Bone marrow smear. Cropped around one cell: 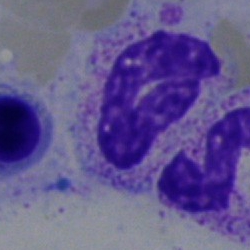
Specimen: bone marrow aspirate smear.
Morphological class: neutrophil (band).
Lineage: myeloid.